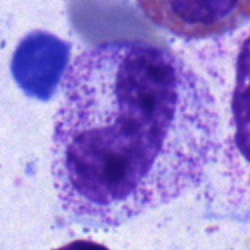 The cell is stab cell.